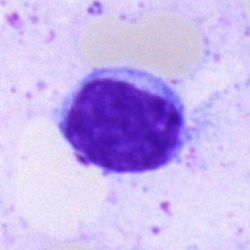

Cell type — lymphocyte.